Bone marrow aspirate smear. Single-cell crop. 40× oil immersion:
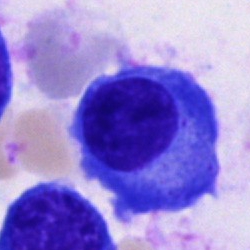 Specimen: bone marrow smear.
Classification: plasma cell.